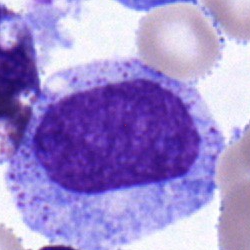 Specimen: bone marrow smear.
Morphological class: myelocyte.
Lineage: myeloid.